Peripheral blood smear — 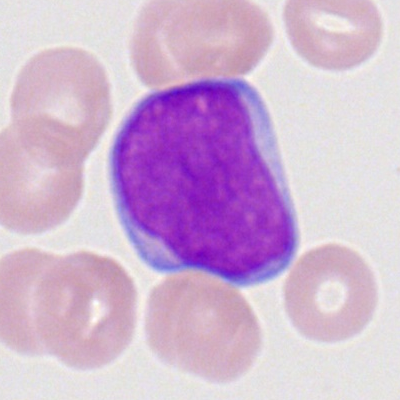Cell type — myeloid blast.